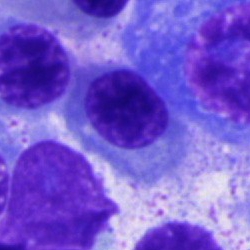

Bone marrow smear showing a nucleated red blood cell.